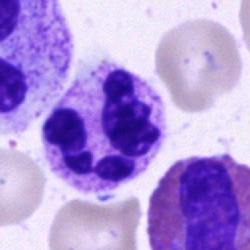

Impression — segmented neutrophil.